Bone marrow smear — 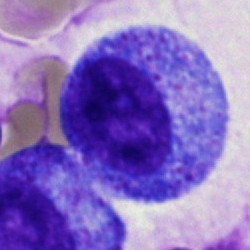

Showing a promyelocyte.